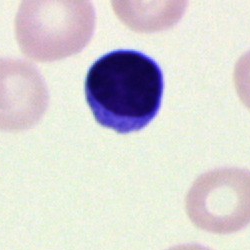An artifact.